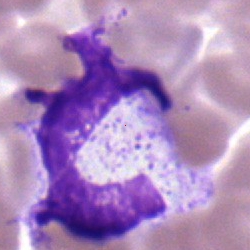
This is a band neutrophil.